Field centered on one cell; bone marrow aspirate smear.
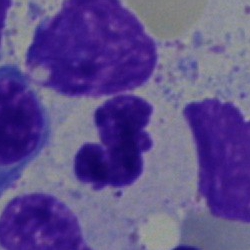
Segmented neutrophil.